Bone marrow smear · 250 by 250 pixels.
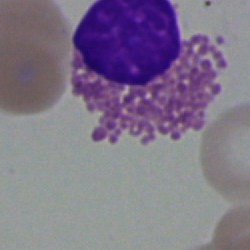

{"cell_type": "eosinophilic granulocyte"}